MGG-stained · brightfield microscopy, 40× oil immersion · bone marrow aspirate smear:
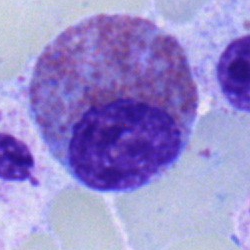 The classification is eosinophil.